Bone marrow smear: 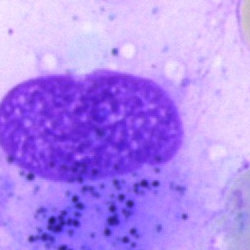 The cell shown is an artefact.